Bone marrow aspirate smear. Field centered on one cell.
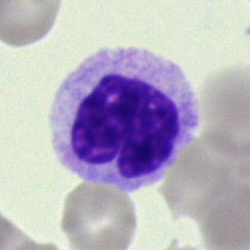
Specimen: bone marrow smear.
Classification: unidentifiable cell.